40× objective, oil immersion · bone marrow smear: 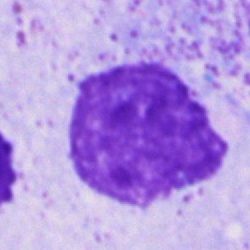Showing an artifact.